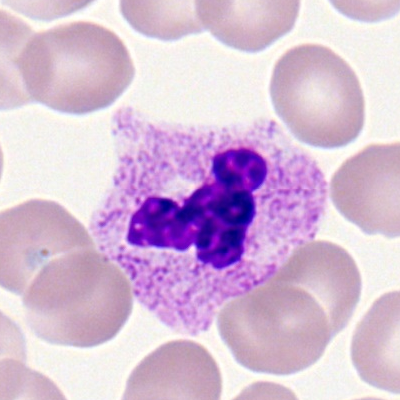

Classification — segmented neutrophil.